Bone marrow smear. Brightfield, 40× oil-immersion objective
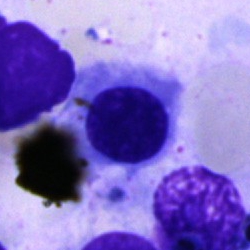
Specimen: bone marrow smear.
Cell: erythroblast.